Bone marrow smear: 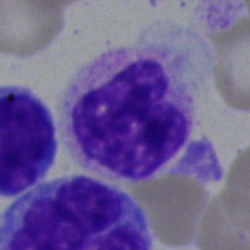

Q: What cell is this?
A: Neutrophil (band).